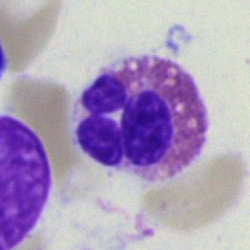
The morphological class is eosinophilic granulocyte.